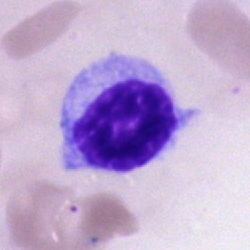

Q: What type of cell is this?
A: Lymphocyte.